Bone marrow aspirate smear — 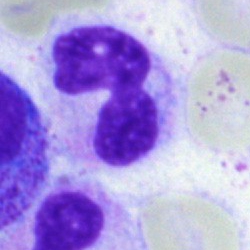
Morphology consistent with a band-form neutrophil.